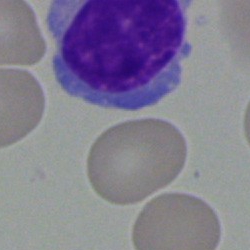
Morphology → lymphocyte.